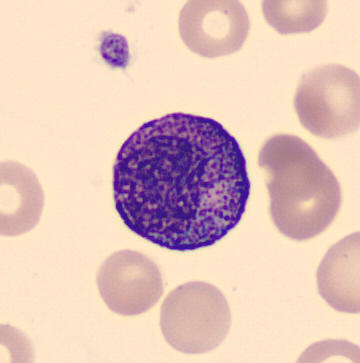Classification — progranulocyte. Peripheral blood film.